Bone marrow smear
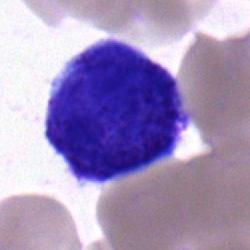

Blast.